Bone marrow smear · May-Grünwald-Giemsa stain:
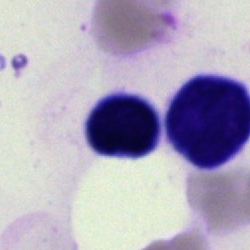This is a lymphocyte.